Brightfield, 40× oil-immersion objective · 250×250 · bone marrow smear
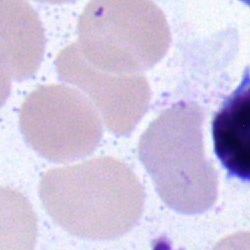
Morphology — lymphocyte.